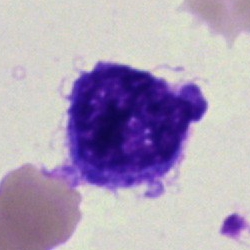

Impression — blast.